MGG-stained. Bone marrow smear — 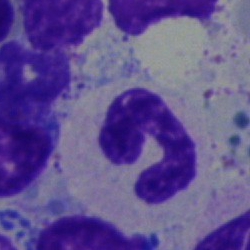
Cell — band neutrophil.